Cropped around one cell · bone marrow aspirate smear: 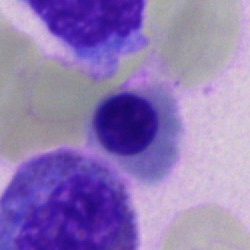
The morphological class is nucleated red cell.